Bone marrow aspirate smear; brightfield microscopy, 40× oil immersion.
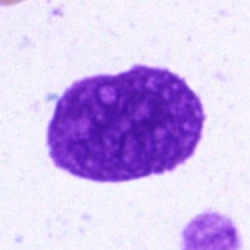
Classification: artifact.